Image size 400×400. Peripheral blood smear. Romanowsky-type stain:
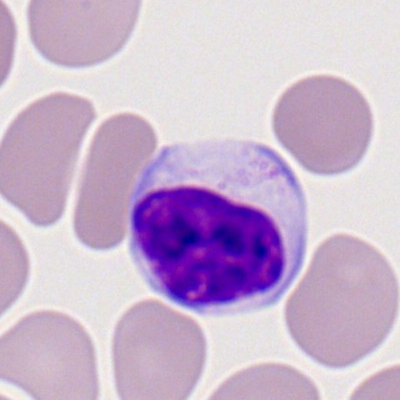 Cell at the center identified as a lymphocyte.